Bone marrow aspirate smear — 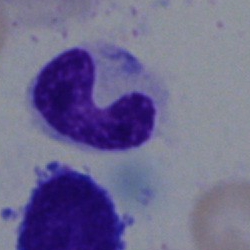This is a stab cell.